Bone marrow aspirate smear:
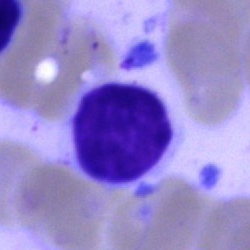
Specimen: bone marrow aspirate smear.
Classification: lymphocyte.
Lineage: lymphoid.